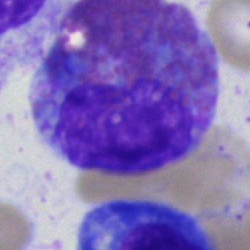Bone marrow smear showing an eosinophil.